Bone marrow smear; 250 by 250 pixels; May-Grünwald-Giemsa stain
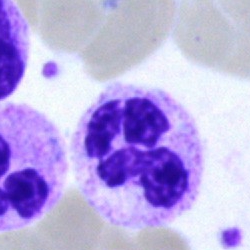

The cell shown is a neutrophil (segmented).